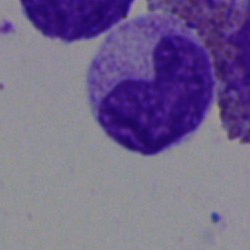 {"cell_type": "metamyelocyte", "lineage": "myeloid"}